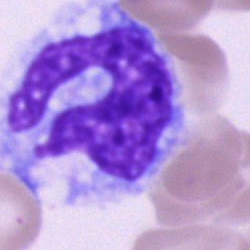Cell: monocyte.